Bone marrow aspirate smear:
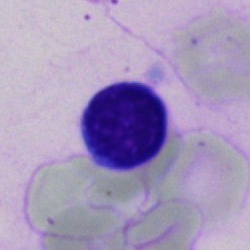 The cell type is lymphocyte.